Bone marrow smear
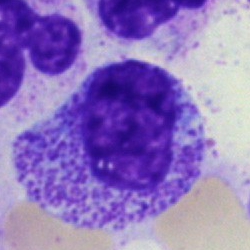

Morphological class — promyelocyte.